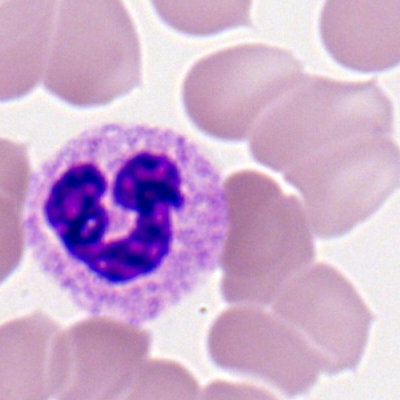Single-cell crop from a peripheral blood smear: polymorphonuclear neutrophil.